Pappenheim-stained; bone marrow aspirate smear — 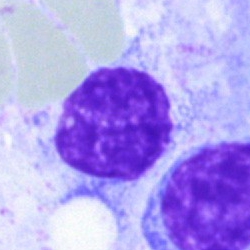

Cell type: lymphocyte.